Bone marrow aspirate smear:
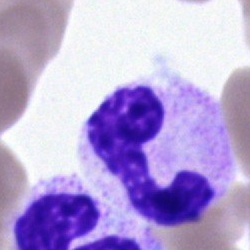

Q: What type of cell is this?
A: This is a polymorphonuclear neutrophil.